Bone marrow aspirate smear.
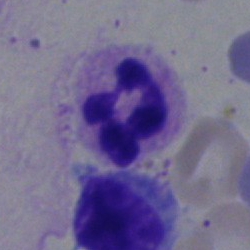
Classification — polymorphonuclear neutrophil.